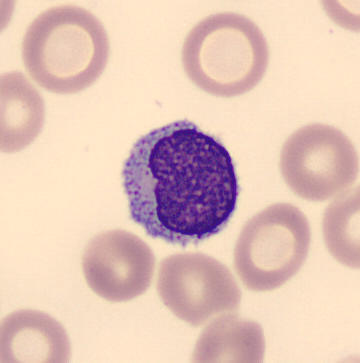
Morphology → lymphocyte.